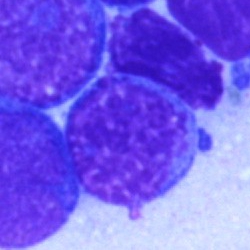

Cell — nucleated red cell.